Bone marrow smear · 250×250 px · Pappenheim-stained: 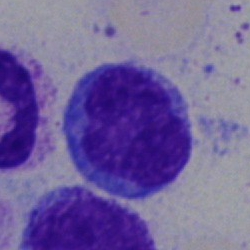
Showing a blast cell.